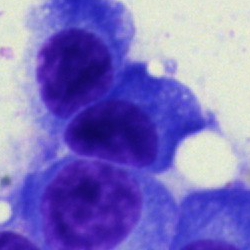

Specimen: bone marrow smear.
Cell type: plasma cell.